Bone marrow smear — 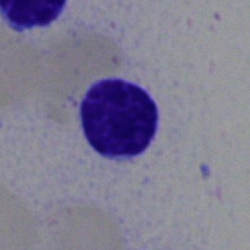Cell at the center identified as a lymphocyte.